Brightfield, 40× oil-immersion objective · Pappenheim-stained · bone marrow aspirate smear:
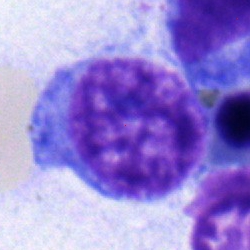 The morphological class is lymphocyte.